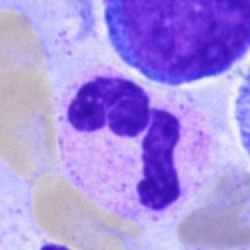 Showing a polymorphonuclear neutrophil.